Bone marrow smear.
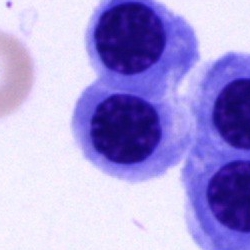An erythroblast.